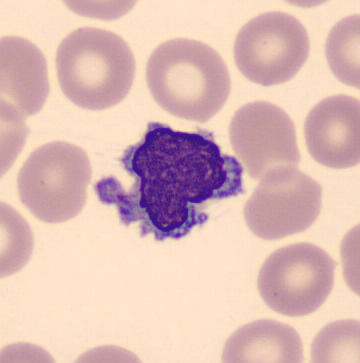
Acquisition: 360×363 px · peripheral blood smear · cell of interest centered in the field.

Morphology consistent with a lymphocyte.